Pappenheim-stained · bone marrow aspirate smear
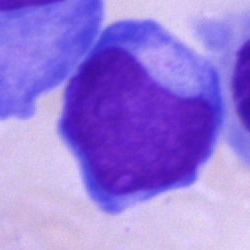
Blast.